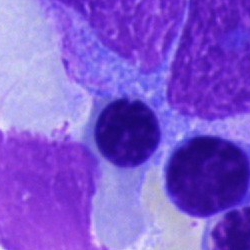
Bone marrow aspirate smear, cell at the center — normoblast.